Bone marrow aspirate smear · cell of interest centered in the field — 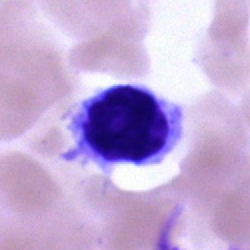 Q: What is shown here?
A: This is a lymphocyte.